Peripheral blood film. CellaVision DM96. May-Grünwald-Giemsa-stained
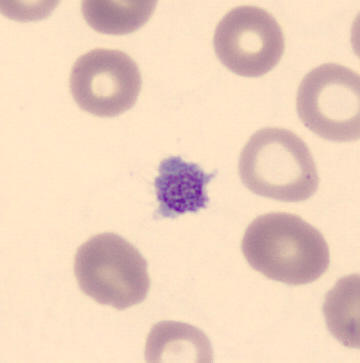 The classification is thrombocyte.